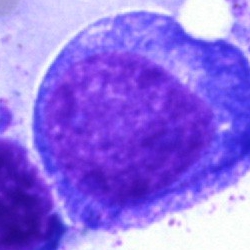
Q: What is the morphological classification of this cell?
A: A promyelocyte.